Bone marrow smear
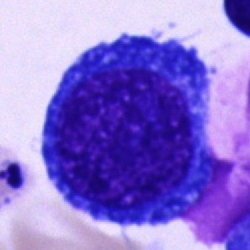
Pronormoblast.